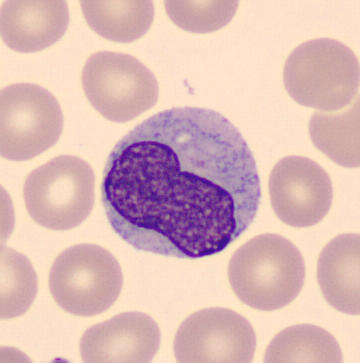 Peripheral blood smear. Cell at the center identified as a monocyte.